Image size 250×250 · bone marrow aspirate smear · May-Grünwald-Giemsa stain.
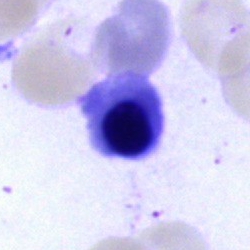Q: What cell is this?
A: It is a nucleated red blood cell.